Peripheral blood film; brightfield, 100× oil-immersion objective: 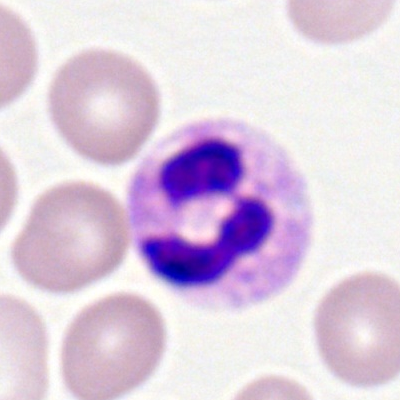The cell shown is a neutrophil (segmented).